Peripheral blood film
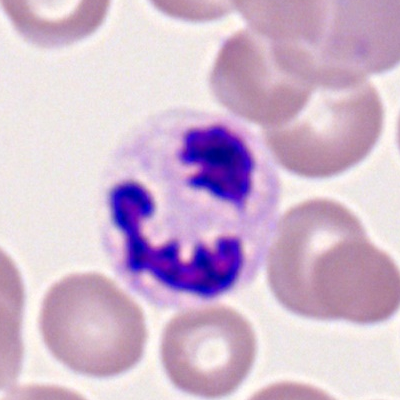 Cell at the center identified as a segmented neutrophil.